Bone marrow smear. Brightfield, 40× oil-immersion objective:
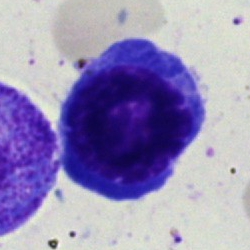
Morphological class — nucleated red cell.